May-Grünwald-Giemsa/Pappenheim stain. Bone marrow aspirate smear: 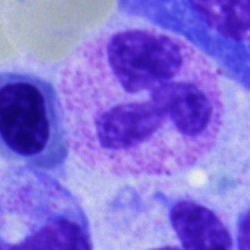

The cell shown is a polymorphonuclear neutrophil.